May-Grünwald-Giemsa/Pappenheim stain; 250×250; bone marrow aspirate smear
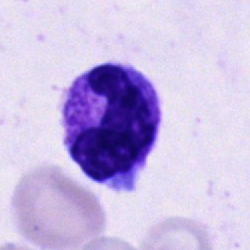 Morphology consistent with a polymorphonuclear neutrophil.